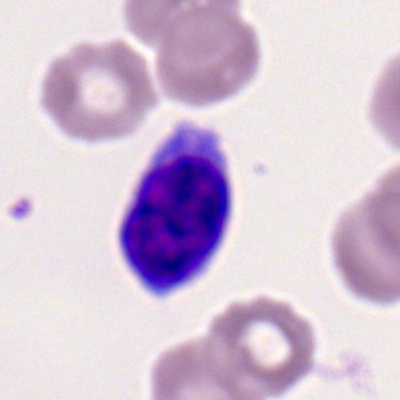 Specimen: peripheral blood film.
Classification: lymphocyte.